Bone marrow aspirate smear:
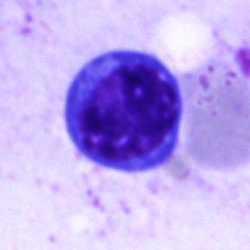

Impression — nucleated red blood cell.